Bone marrow aspirate smear.
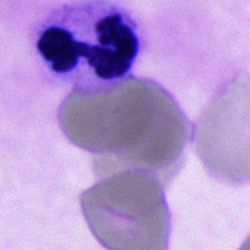
Polymorphonuclear neutrophil.